Image size 250×250. Bone marrow smear:
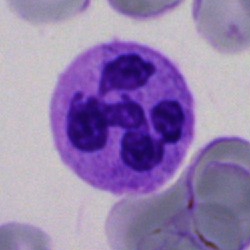Specimen: bone marrow aspirate smear.
Cell type: neutrophil (segmented).
Lineage: myeloid.